Single-cell crop; bone marrow aspirate smear; May-Grünwald-Giemsa/Pappenheim stain:
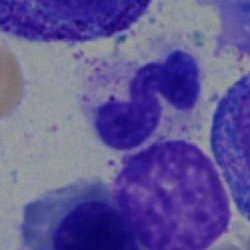Cell at the center identified as a neutrophil (segmented).